40× objective, oil immersion; bone marrow aspirate smear.
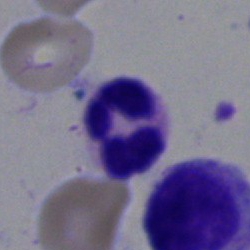Morphology consistent with a segmented neutrophil.